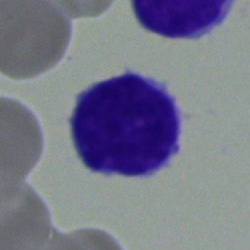 Classification = lymphocyte.